Bone marrow smear
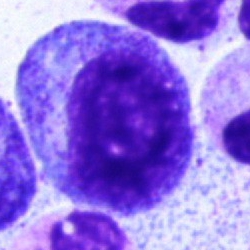 This is a progranulocyte.